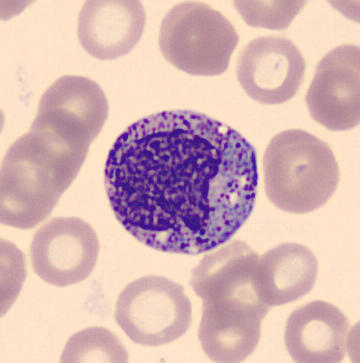 Q: What cell is this?
A: It is a myelocyte.

Preparation: Imaged on a CellaVision DM96 analyser. Peripheral blood film.